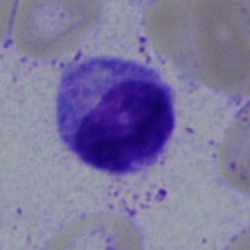Impression → myelocyte.